Bone marrow aspirate smear:
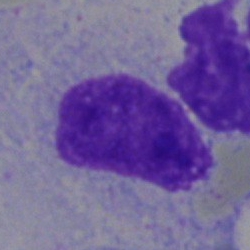 Q: What is shown here?
A: This is an artifact.